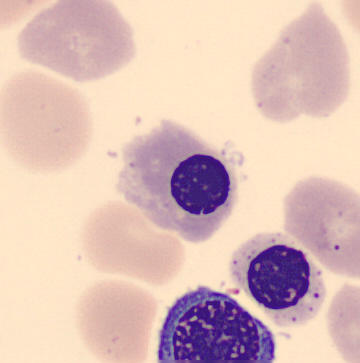
Impression → nucleated red blood cell. Preparation: Cell of interest centered in the field; peripheral blood smear.